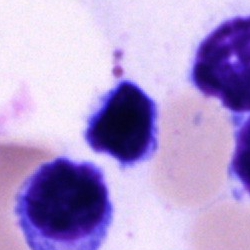
Bone marrow smear showing a lymphocyte.